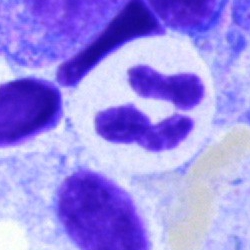Q: What cell is this?
A: This is a polymorphonuclear neutrophil.